Bone marrow aspirate smear: 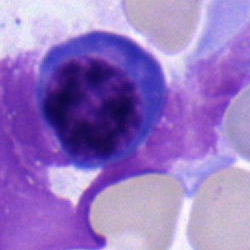
Q: What is the morphological classification of this cell?
A: Plasma cell.